Brightfield, 40× oil-immersion objective · bone marrow smear.
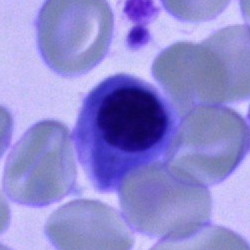
Showing an erythroblast.